40× objective, oil immersion · bone marrow aspirate smear:
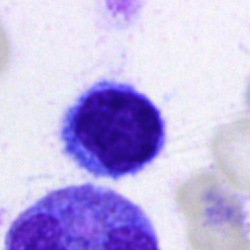

Showing a lymphocyte.